250×250 px · MGG-stained · bone marrow aspirate smear — 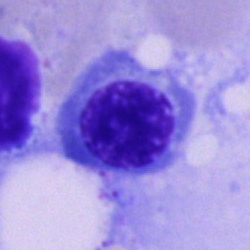Q: What type of cell is this?
A: It is a normoblast.